Bone marrow aspirate smear; brightfield, 40× oil-immersion objective:
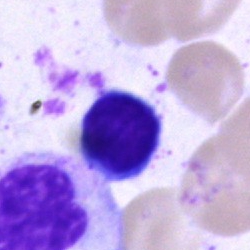 Q: What is shown here?
A: It is a lymphocyte.